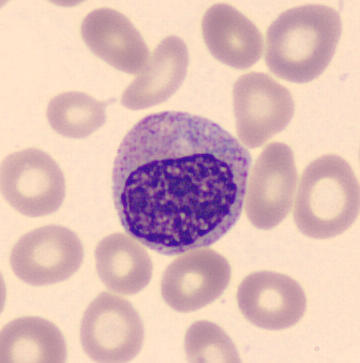 {"cell_type": "myelocyte"}